Bone marrow aspirate smear. Image size 250×250:
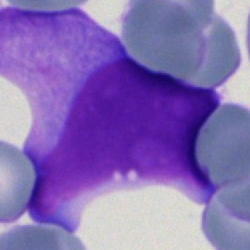

Morphology consistent with a blast cell.